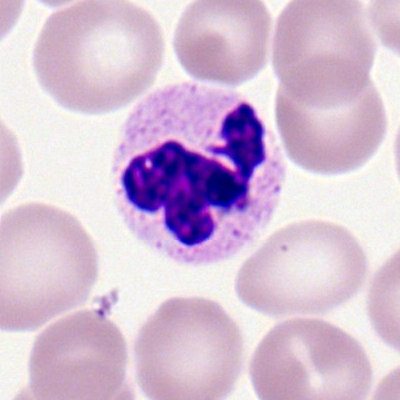 The cell type is neutrophil (segmented).